40× objective, oil immersion. Bone marrow smear. Single-cell crop — 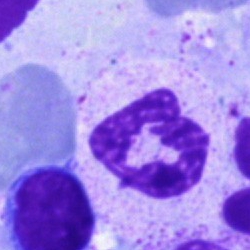 Q: Which cell type is shown here?
A: This is a segmented neutrophil.